May-Grünwald-Giemsa/Pappenheim stain. Bone marrow aspirate smear. Image size 250×250 — 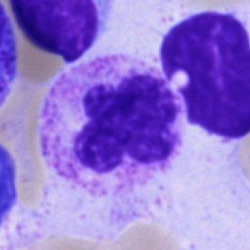This is a neutrophil (segmented).